Single-cell crop; bone marrow aspirate smear:
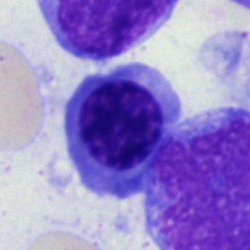

Morphological class — nucleated red blood cell.